Bone marrow smear — 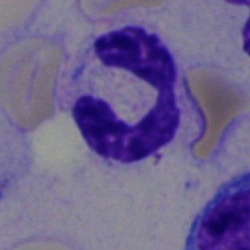

Morphology — neutrophil (segmented).